Bone marrow smear. Field centered on one cell: 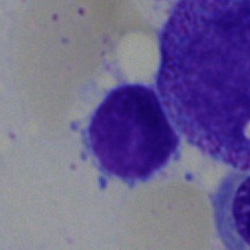

Q: Which cell type is shown here?
A: This is a lymphocyte.